May-Grünwald-Giemsa/Pappenheim stain · cropped around one cell · bone marrow smear
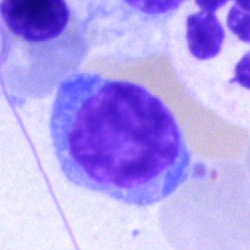

{"cell_type": "lymphocyte"}